Bone marrow aspirate smear
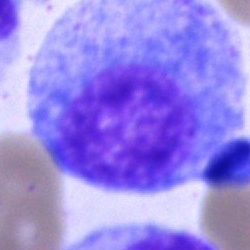The cell is progranulocyte.